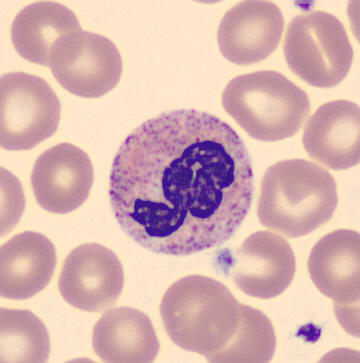 A neutrophil (segmented). Image: Peripheral blood film.